Bone marrow aspirate smear.
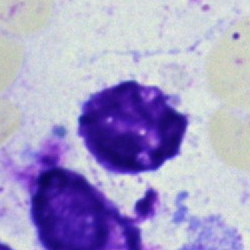

Specimen: bone marrow aspirate smear.
Cell: artefact.